Bone marrow aspirate smear — 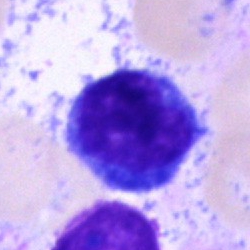

Impression → blast.